Bone marrow aspirate smear:
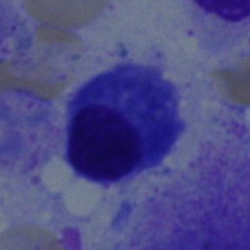

Cell: plasmacyte.